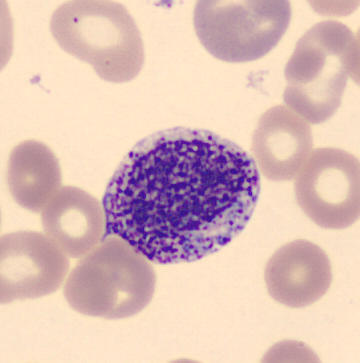Q: What type of cell is this?
A: A myelocyte.